40× oil immersion. Bone marrow aspirate smear
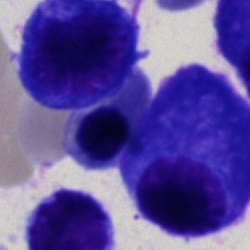

Morphology consistent with a plasma cell.